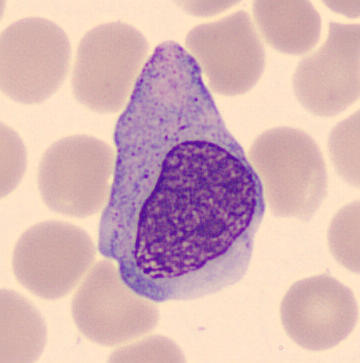

Showing a monocyte.